Bone marrow smear. Brightfield microscopy, 40× oil immersion:
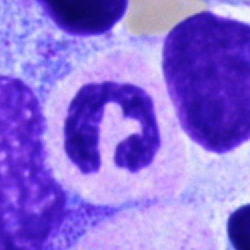
Morphological class = neutrophil (segmented).